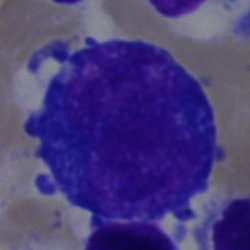

Specimen: bone marrow smear.
Cell: nucleated red cell.
Lineage: erythroid.